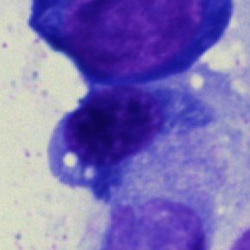
Cell at the center identified as a normoblast.